Bone marrow aspirate smear: 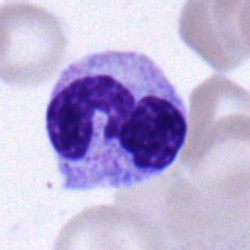
Q: What type of cell is this?
A: A neutrophil (segmented).